360 by 363 pixels · peripheral blood film.
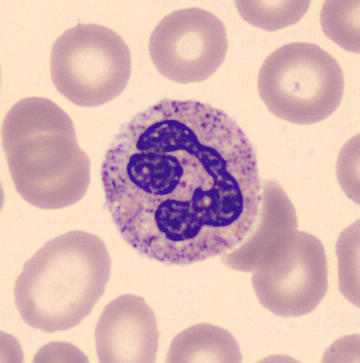 Cell type — neutrophil (segmented).